Bone marrow aspirate smear
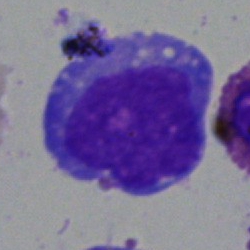 Blast cell.